Bone marrow smear. Cropped around one cell: 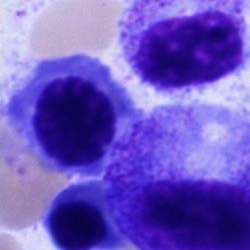

Q: Identify the cell.
A: This is an erythroblast.